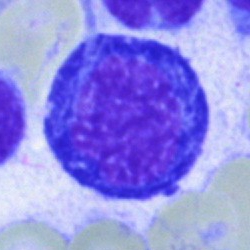
Impression → nucleated red blood cell.